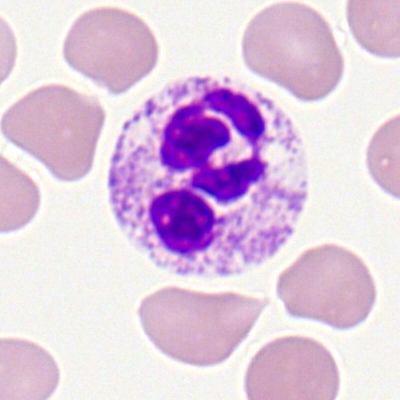
A neutrophil (segmented) on a peripheral blood smear.